Bone marrow smear
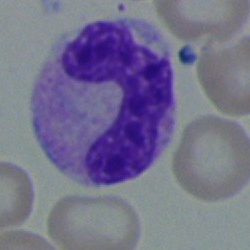 Morphological class: neutrophil (band).